Peripheral blood film: 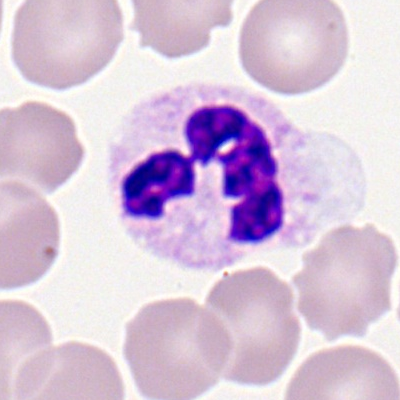 The cell shown is a segmented neutrophil.